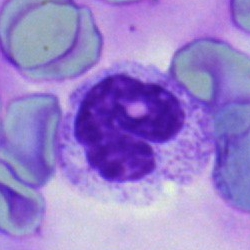
Bone marrow smear showing a neutrophil (segmented).